Cropped around one cell · bone marrow smear — 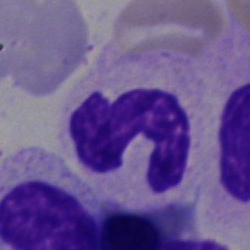
Showing a neutrophil (segmented).